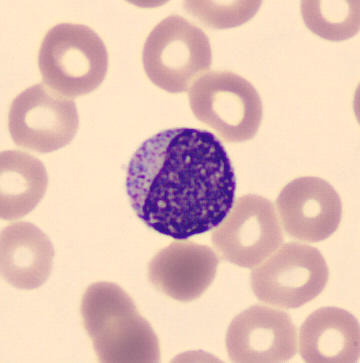

Morphological class = myelocyte.